Bone marrow smear
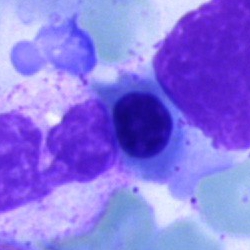Specimen: bone marrow aspirate smear.
Morphological class: nucleated red cell.